May-Grünwald-Giemsa stain. 40× objective, oil immersion. Bone marrow smear:
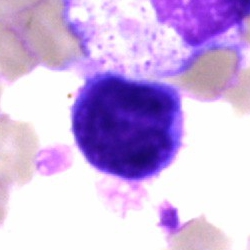Cell at the center identified as a plasmacyte.